Bone marrow smear — 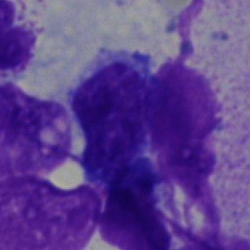
Cell = artifact.